40× oil immersion · bone marrow aspirate smear · 250×250 px — 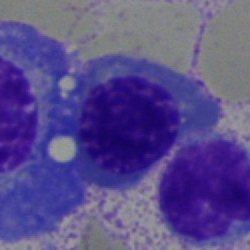
A nucleated red cell.